Bone marrow smear. Image size 250×250. 40× oil immersion:
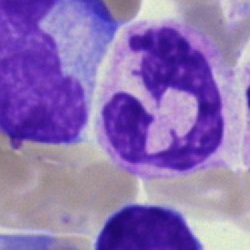 {"cell_type": "segmented neutrophil", "lineage": "myeloid"}